250×250 px · bone marrow smear · MGG-stained — 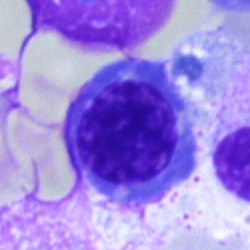 Cell at the center identified as a basophil.